Bone marrow aspirate smear
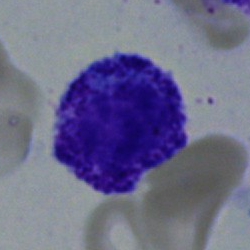
Cell: myelocyte.